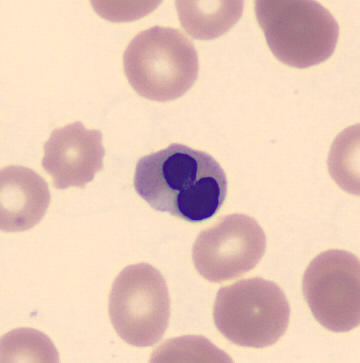

Morphology consistent with a nucleated red blood cell.

Image: Peripheral blood film.